Bone marrow aspirate smear: 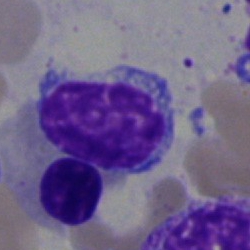 Cell type — lymphocyte.